Bone marrow aspirate smear — 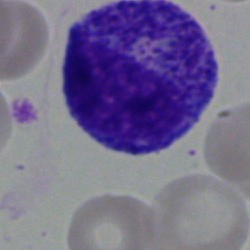

Morphological class — myelocyte.